Bone marrow aspirate smear.
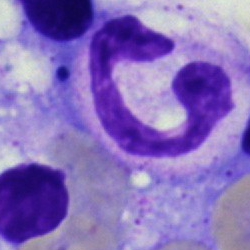

Polymorphonuclear neutrophil.